Image size 250×250; bone marrow smear: 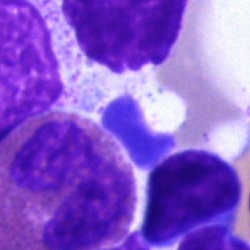Cell — eosinophil.